Bone marrow smear · May-Grünwald-Giemsa stain:
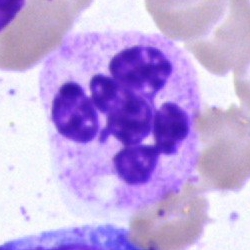{"cell_type": "polymorphonuclear neutrophil", "lineage": "myeloid"}